Bone marrow aspirate smear.
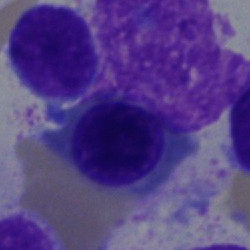Cell type = erythroblast.